Brightfield microscopy, 40× oil immersion. May-Grünwald-Giemsa/Pappenheim stain. Bone marrow aspirate smear — 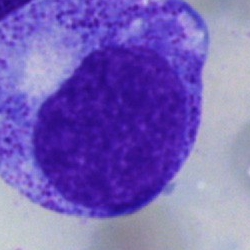

The cell shown is a progranulocyte.